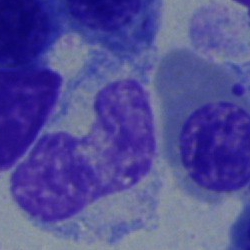 Q: What type of cell is this?
A: A neutrophil (band).